Bone marrow smear — 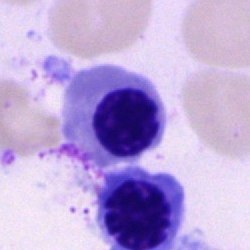
Cell at the center identified as an erythroblast.